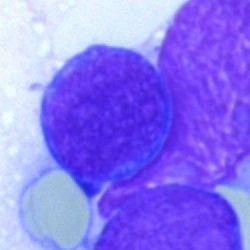

{"cell_type": "blast cell"}